Cell of interest centered in the field · bone marrow smear · 250×250
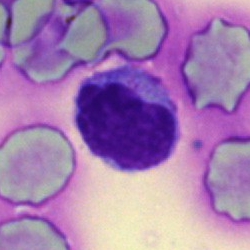The cell shown is a lymphocyte.